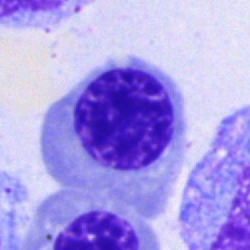

Q: Identify the cell.
A: Normoblast.